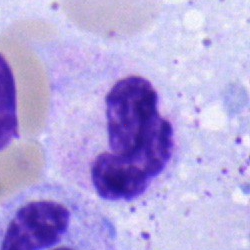Impression → neutrophil (band).